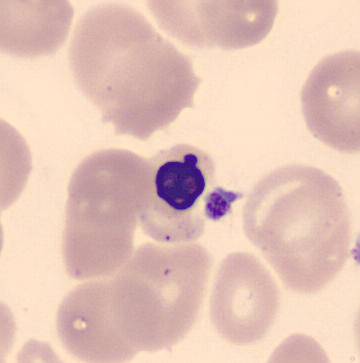Cell of interest centered in the field · peripheral blood smear. Morphology — erythroblast.